Bone marrow aspirate smear — 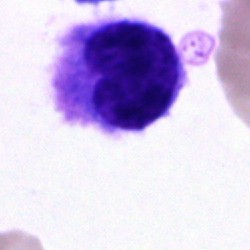

This is a hairy cell.